Bone marrow smear
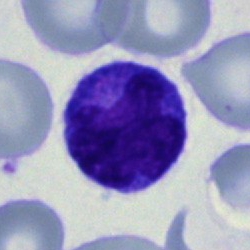Specimen: bone marrow aspirate smear.
Classification: monocyte.
Lineage: myeloid.